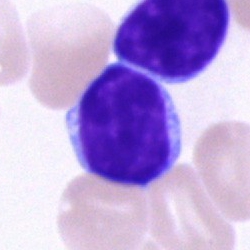 Showing a lymphocyte.